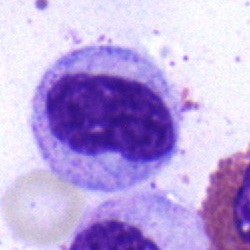

A metamyelocyte.